Bone marrow smear:
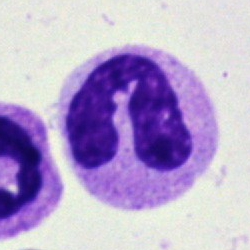
Morphology consistent with a polymorphonuclear neutrophil.